Bone marrow smear:
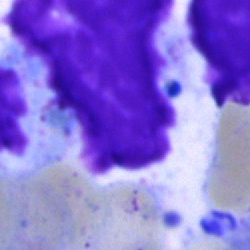Q: What is shown here?
A: Artifact.